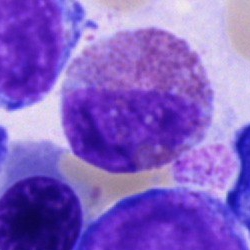 The cell shown is an eosinophilic granulocyte.